Bone marrow smear: 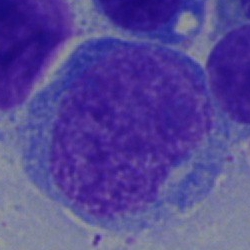 Showing a blast cell.